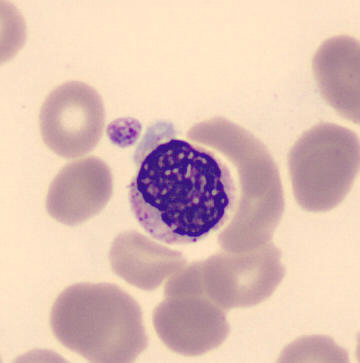 Stab cell. Peripheral blood film.